Romanowsky-type stain · peripheral blood smear.
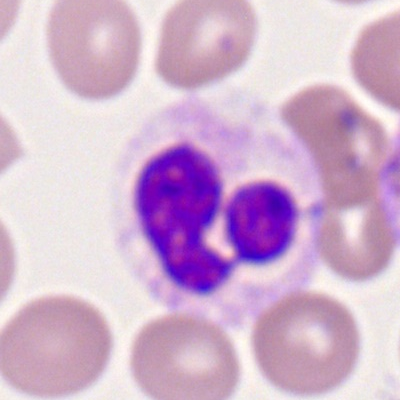

Specimen: peripheral blood smear.
Cell: neutrophil (segmented).